Bone marrow aspirate smear: 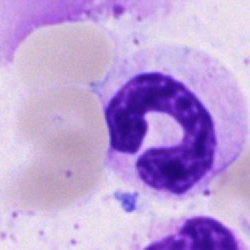
Cell type = neutrophil (band).